Bone marrow aspirate smear
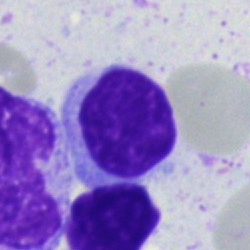Morphology — lymphocyte.